Bone marrow smear; single-cell crop; 40× oil immersion.
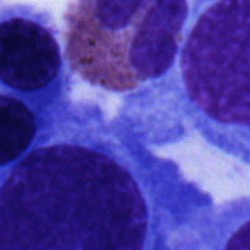 Q: What is the morphological classification of this cell?
A: It is an eosinophilic granulocyte.